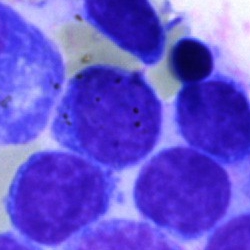

Q: What type of cell is this?
A: A lymphocyte.